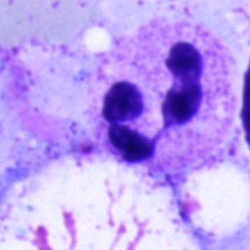
Classification = neutrophil (segmented).